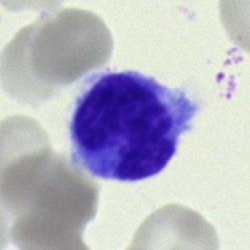
Q: What is the morphological classification of this cell?
A: Monocyte.